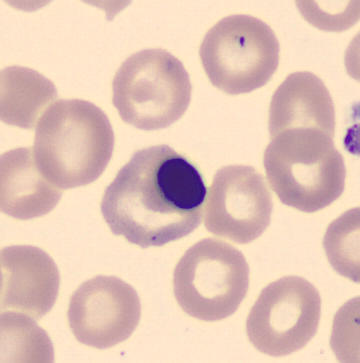 The cell is nucleated red blood cell.
Preparation: Peripheral blood smear · field centered on one cell · MGG stain.